Bone marrow smear: 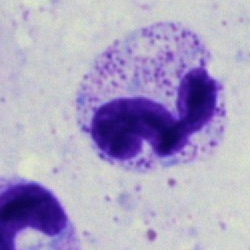Segmented neutrophil.